Bone marrow smear — 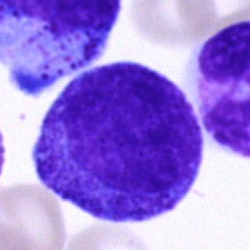

Classification = promyelocyte.